250×250; bone marrow aspirate smear: 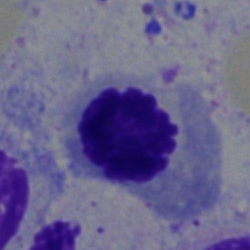
Morphological class = nucleated red cell.